Bone marrow smear: 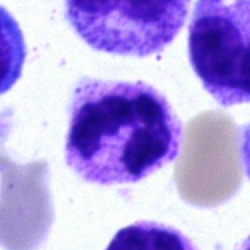
Cell type: segmented neutrophil.